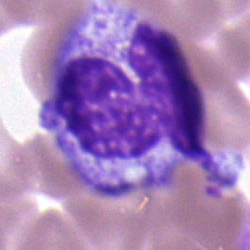Specimen: bone marrow smear.
Classification: neutrophil (band).
Lineage: myeloid.